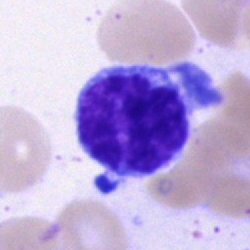
Q: What is shown here?
A: It is a lymphocyte.